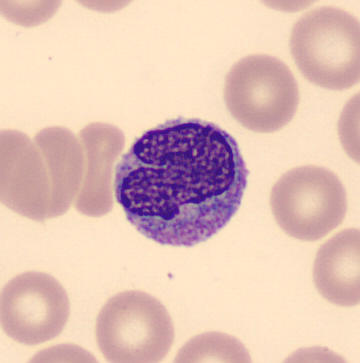

Cell at the center identified as a monocyte. Image: Peripheral blood film.